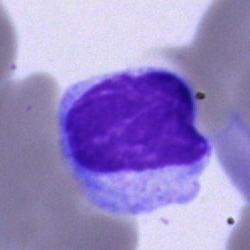

Cell: lymphocyte.